Bone marrow aspirate smear:
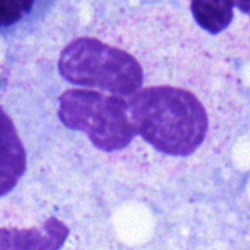

Showing a segmented neutrophil.